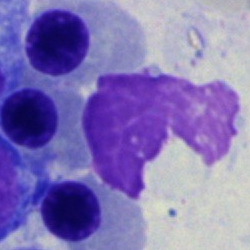Morphology — artifact.